Bone marrow aspirate smear
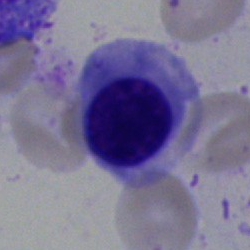The cell type is nucleated red blood cell.